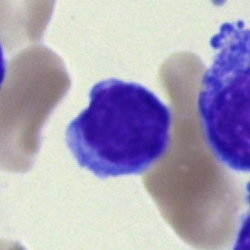

Specimen: bone marrow smear.
Cell: lymphocyte.